Bone marrow smear. Cropped around one cell — 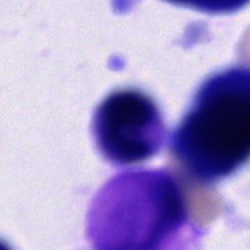 An unidentifiable cell.